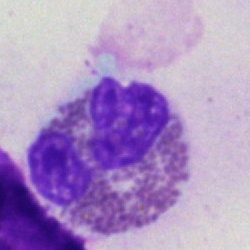
{"cell_type": "eosinophil"}